Bone marrow aspirate smear:
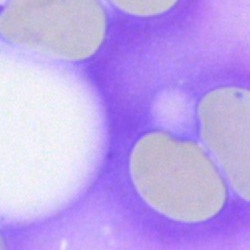
The classification is artifact.